Single-cell crop; bone marrow smear: 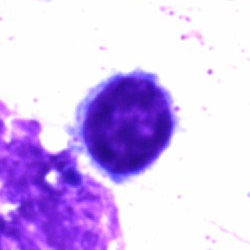

Classification = lymphocyte.